Field centered on one cell. Bone marrow aspirate smear — 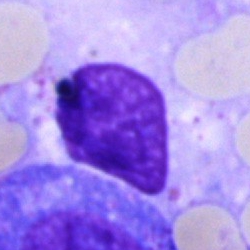 Q: What is shown here?
A: This is an artifact.